Bone marrow smear
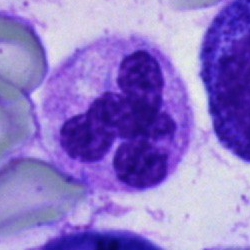

Segmented neutrophil.